Bone marrow smear. Single-cell crop
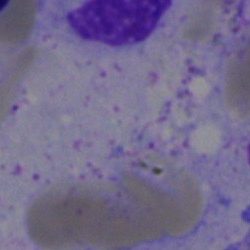 Specimen: bone marrow aspirate smear.
Classification: artifact.